Bone marrow aspirate smear · May-Grünwald-Giemsa/Pappenheim stain · 250×250 px
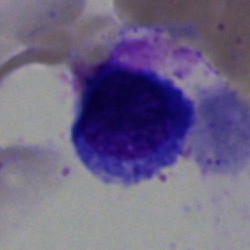Impression → nucleated red blood cell.